Bone marrow smear — 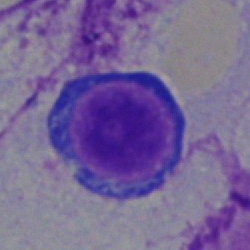 Specimen: bone marrow aspirate smear.
Cell: pronormoblast.